MGG-stained. Bone marrow aspirate smear:
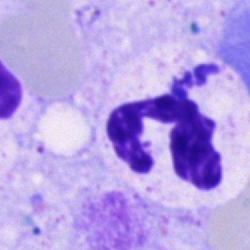
Polymorphonuclear neutrophil.